Bone marrow smear:
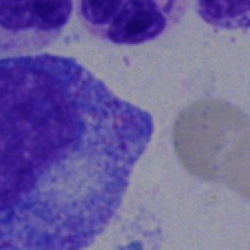

Q: Identify the cell.
A: It is a promyelocyte.